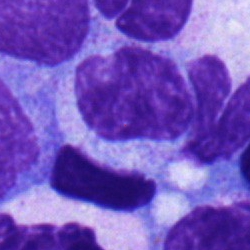

Q: What type of cell is this?
A: A myelocyte.